40× objective, oil immersion · bone marrow aspirate smear: 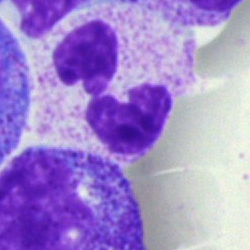
Q: Identify the cell.
A: This is a neutrophil (segmented).